Bone marrow aspirate smear:
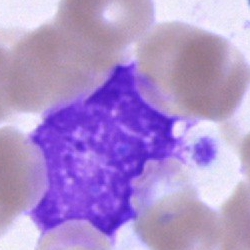

Q: What is shown here?
A: Artifact.